Bone marrow smear; May-Grünwald-Giemsa/Pappenheim stain; cropped around one cell:
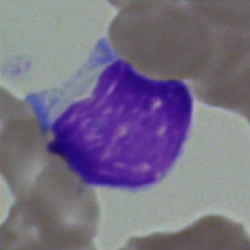
Cell type: lymphocyte.